Bone marrow smear. 40× objective, oil immersion:
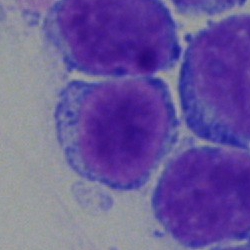 Q: What cell is this?
A: Lymphocyte.